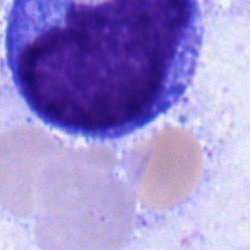

Impression → monocyte.